Bone marrow smear: 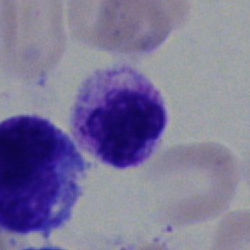 Morphological class = neutrophil (segmented).